Bone marrow smear
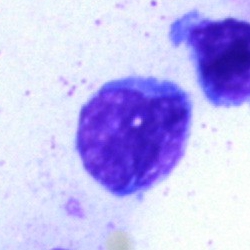Q: What cell is this?
A: It is a lymphocyte.